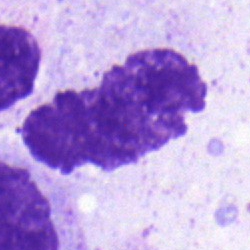 Cell type = neutrophil (segmented).